Peripheral blood smear. Cropped around one cell. Romanowsky stain
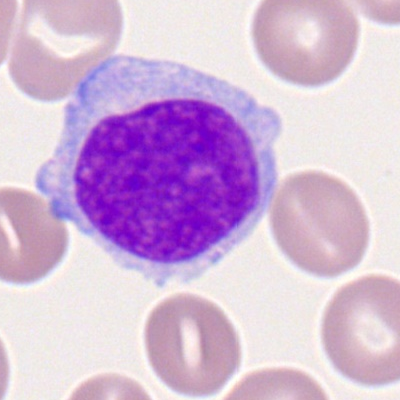 The cell shown is a myeloblast.